Bone marrow aspirate smear
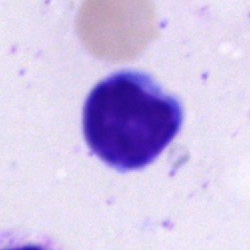 Specimen: bone marrow aspirate smear.
Classification: lymphocyte.